Bone marrow aspirate smear:
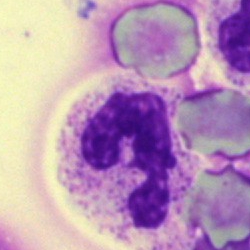

Specimen: bone marrow aspirate smear.
Morphological class: segmented neutrophil.